Bone marrow smear; 40× oil immersion; cell of interest centered in the field
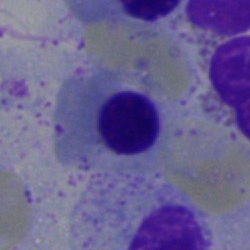

Q: Identify the cell.
A: A nucleated red cell.